Peripheral blood film; 400×400 px: 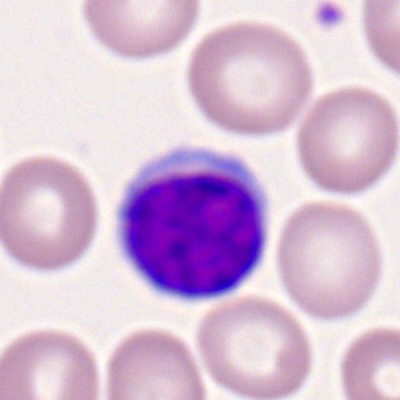
Morphological class = typical lymphocyte.